Bone marrow smear. Image size 250×250
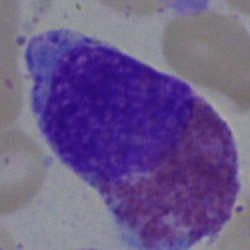
Specimen: bone marrow smear.
Morphological class: eosinophil.